Bone marrow smear
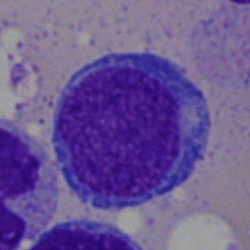
The classification is lymphocyte.